Bone marrow smear:
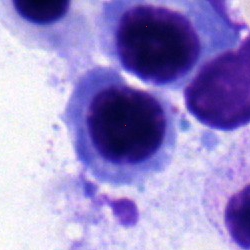

This is a nucleated red blood cell.